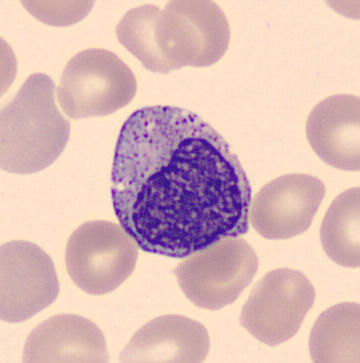
Specimen: peripheral blood film.
Classification: myelocyte.
Lineage: myeloid.

Preparation: CellaVision DM96.